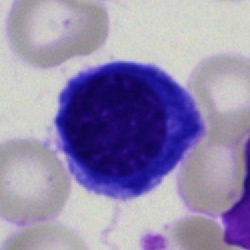 Q: Identify the cell.
A: A nucleated red cell.